Bone marrow smear.
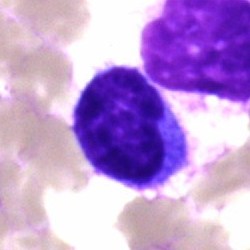
Cell — lymphocyte.